Peripheral blood film.
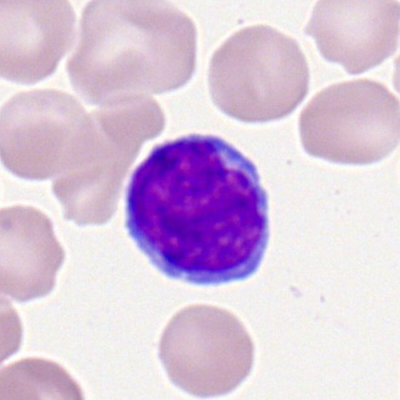
Specimen: peripheral blood smear.
Classification: typical lymphocyte.